Bone marrow smear:
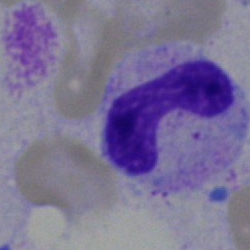
Classification: band-form neutrophil.